Image size 250×250 · bone marrow aspirate smear · MGG-stained
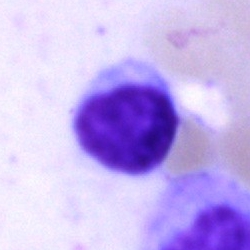Specimen: bone marrow smear.
Cell: lymphocyte.
Lineage: lymphoid.